Bone marrow smear.
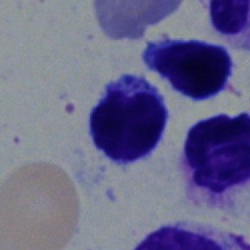
The classification is lymphocyte.